Brightfield, 40× oil-immersion objective · bone marrow aspirate smear — 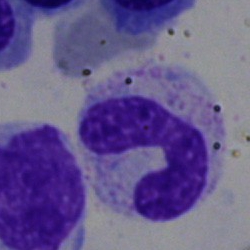 Polymorphonuclear neutrophil.